Bone marrow smear.
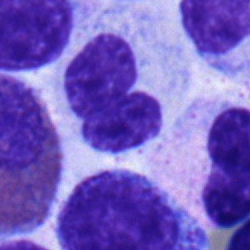
A segmented neutrophil.